Bone marrow aspirate smear — 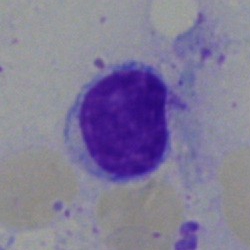

Q: What is shown here?
A: Lymphocyte.